Bone marrow smear: 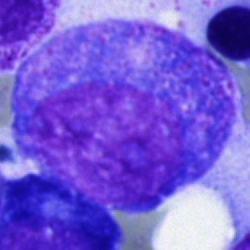 Cell type = progranulocyte.